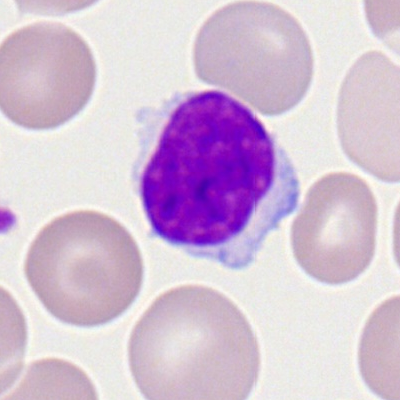

Morphological class = lymphocyte.